Bone marrow aspirate smear:
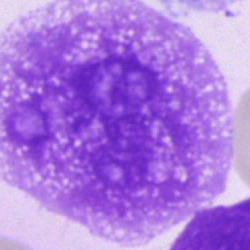
The cell shown is an artefact.